Bone marrow aspirate smear.
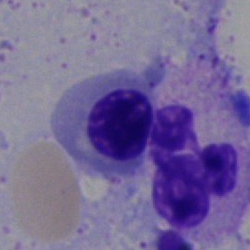Q: What type of cell is this?
A: It is a nucleated red cell.